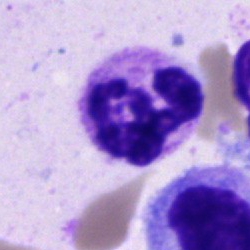Impression → polymorphonuclear neutrophil.